Bone marrow aspirate smear — 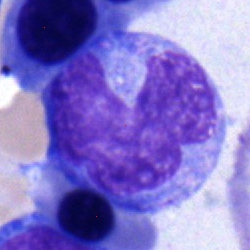

Showing a monocyte.